Bone marrow smear
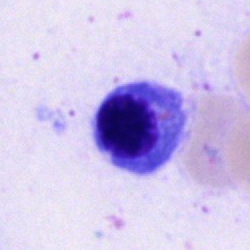
{"cell_type": "normoblast"}